40× oil immersion · bone marrow smear:
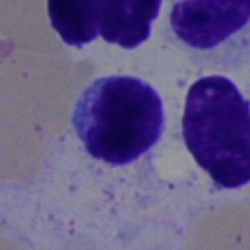Specimen: bone marrow smear.
Classification: lymphocyte.